Bone marrow smear.
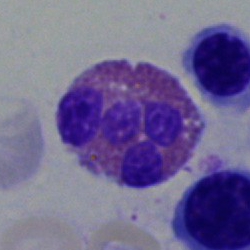Morphology — basophilic granulocyte.